Brightfield microscopy, 40× oil immersion · 250 by 250 pixels · bone marrow smear:
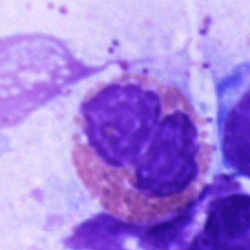
Cell type = eosinophilic granulocyte.